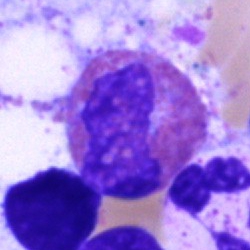 {"cell_type": "eosinophil"}